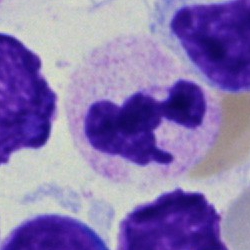Impression — segmented neutrophil.